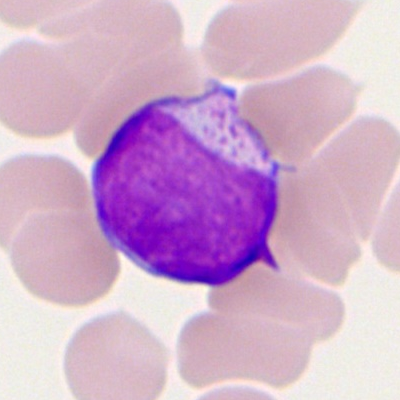 Showing a myeloid blast.